Bone marrow aspirate smear:
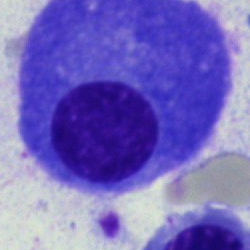
Morphology — plasmacyte.